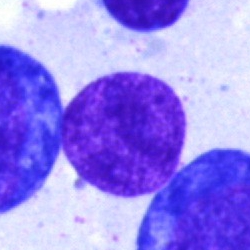The cell type is artefact.